40× objective, oil immersion · bone marrow aspirate smear.
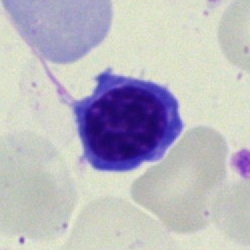
This is an erythroblast.